Bone marrow aspirate smear.
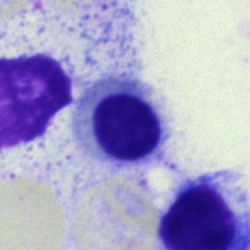
Morphology → normoblast.